Bone marrow smear — 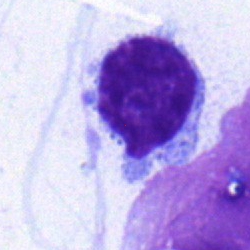 Cell at the center identified as a lymphocyte.